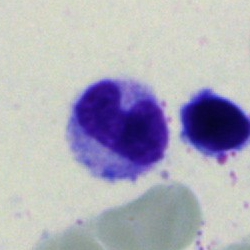 The cell shown is a band neutrophil.